Bone marrow aspirate smear; brightfield, 40× oil-immersion objective; 250×250
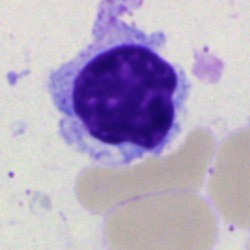
A lymphocyte.